Bone marrow aspirate smear:
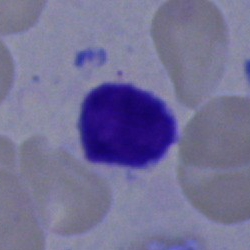

Specimen: bone marrow aspirate smear.
Classification: lymphocyte.
Lineage: lymphoid.